Bone marrow aspirate smear
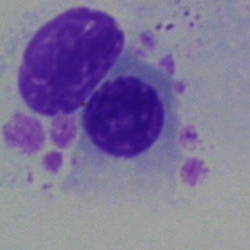Cell type — erythroblast.